Bone marrow aspirate smear.
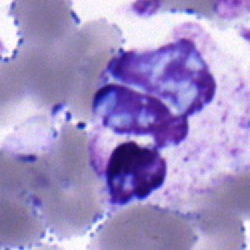
Morphology — segmented neutrophil.